Bone marrow aspirate smear · single-cell crop · May-Grünwald-Giemsa/Pappenheim stain — 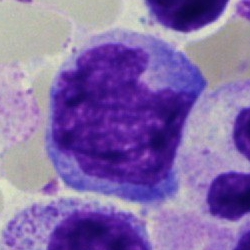The cell shown is a monocyte.